Bone marrow smear: 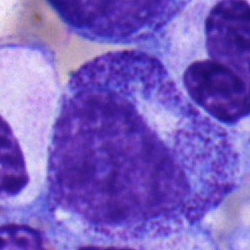
Q: Identify the cell.
A: Promyelocyte.